Single-cell crop; bone marrow smear; 40× objective, oil immersion — 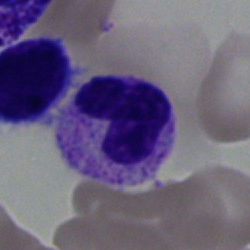

Classification = metamyelocyte.